Bone marrow aspirate smear:
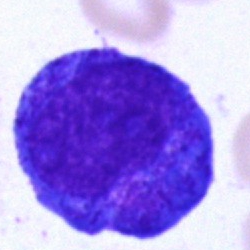

Cell — progranulocyte.